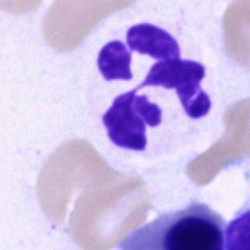

Morphology → neutrophil (segmented).